Bone marrow smear. Single-cell crop.
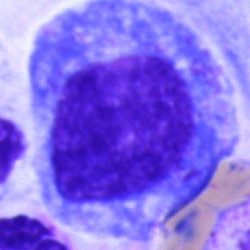
The classification is progranulocyte.